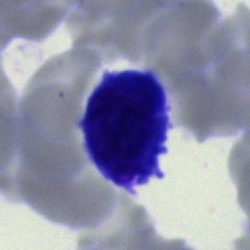
Q: What is shown here?
A: A lymphocyte.